May-Grünwald-Giemsa stain. Bone marrow smear.
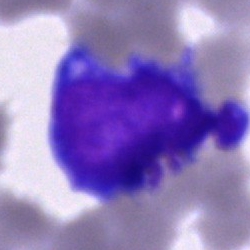 Specimen: bone marrow aspirate smear.
Cell type: blast cell.